40× oil immersion; bone marrow smear:
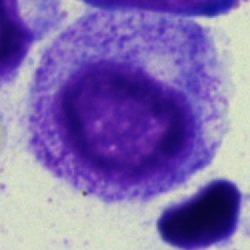 A myelocyte.